Single-cell crop. Peripheral blood film. Romanowsky-type stain — 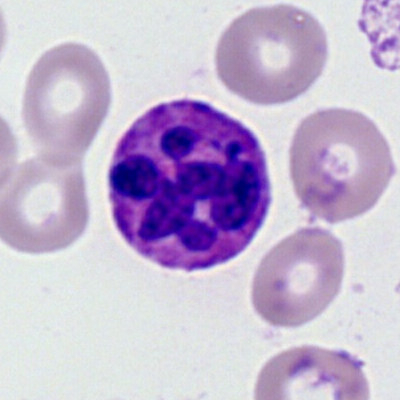Showing a neutrophil (segmented).